250×250 · bone marrow aspirate smear.
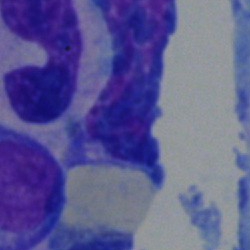The classification is artefact.